Bone marrow smear.
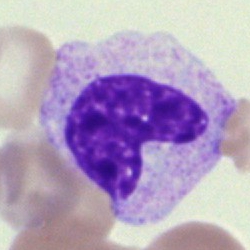Specimen: bone marrow smear.
Cell: metamyelocyte.
Lineage: myeloid.